Bone marrow smear:
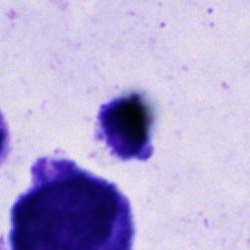

An unidentifiable cell.